Image size 400×400; peripheral blood smear; cropped around one cell.
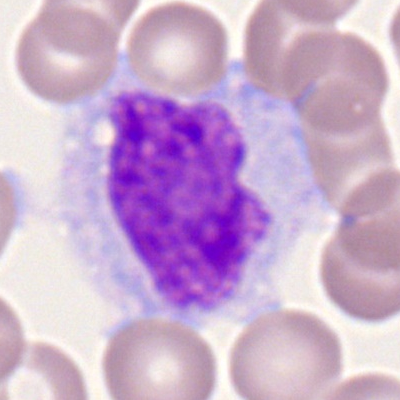
Q: What type of cell is this?
A: Monocyte.